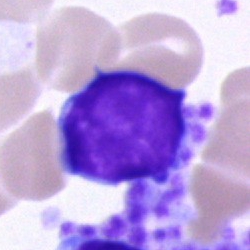

This is a lymphocyte.